Bone marrow aspirate smear: 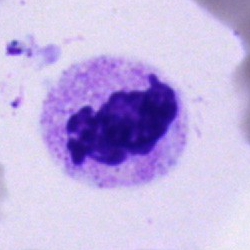

This is a neutrophil (segmented).